Bone marrow smear.
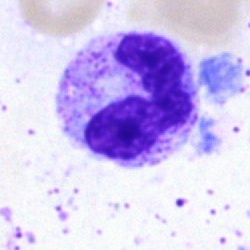 Q: Which cell type is shown here?
A: Neutrophil (segmented).